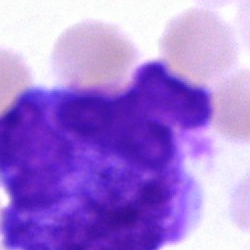Artefact.